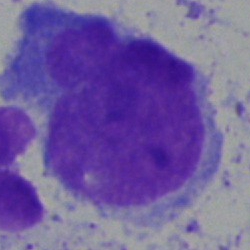

Bone marrow smear showing an artefact.